250×250 px. Bone marrow aspirate smear
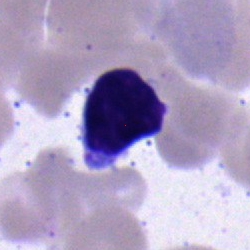

Cell — lymphocyte.